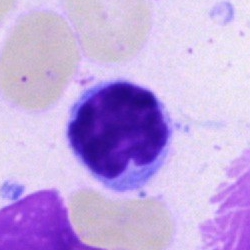The cell shown is a lymphocyte.